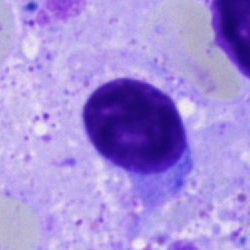 Morphology → lymphocyte.